Bone marrow aspirate smear
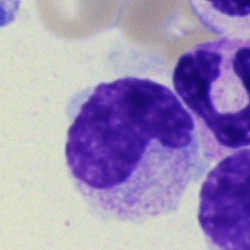
Q: What is shown here?
A: Stab cell.